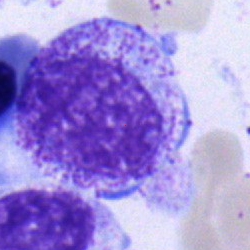
Cell — myelocyte.